Image size 250×250. Bone marrow aspirate smear.
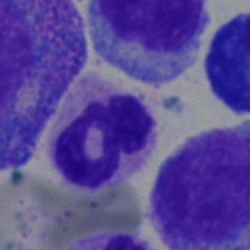
Showing a polymorphonuclear neutrophil.